Bone marrow smear; cropped around one cell — 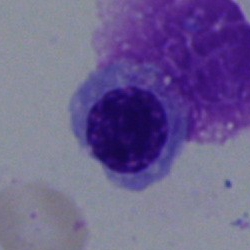Impression → erythroblast.